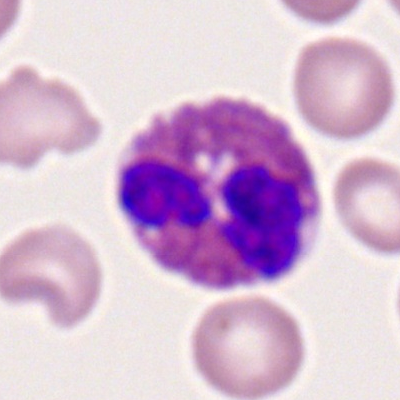

{"cell_type": "eosinophilic granulocyte", "lineage": "myeloid"}